Bone marrow smear — 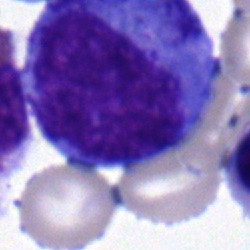

Q: Which cell type is shown here?
A: Progranulocyte.